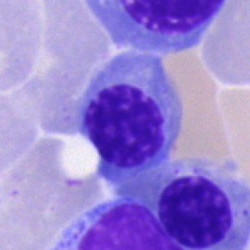 Q: What type of cell is this?
A: It is an erythroblast.